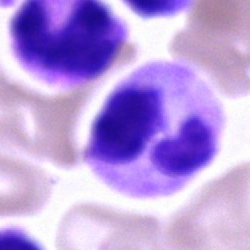

Morphology → polymorphonuclear neutrophil.